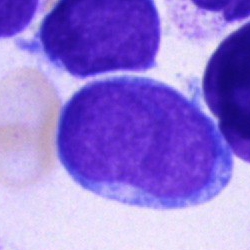

Blast.